Bone marrow aspirate smear; 250×250 px: 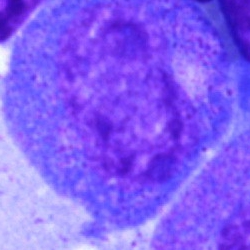

Q: Which cell type is shown here?
A: This is a promyelocyte.